Cropped around one cell; bone marrow aspirate smear; May-Grünwald-Giemsa/Pappenheim stain:
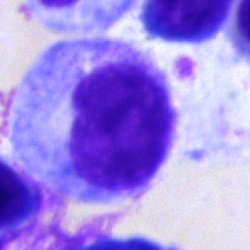 Q: What cell is this?
A: A progranulocyte.